Bone marrow smear. MGG-stained.
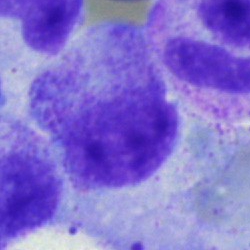

Morphological class = myelocyte.